Bone marrow aspirate smear.
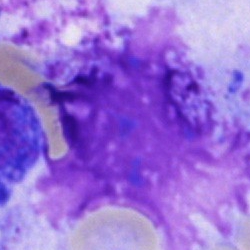

Classification — artifact.